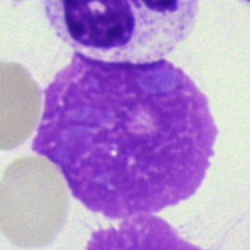Specimen: bone marrow aspirate smear.
Classification: artifact.